Bone marrow smear. 250×250 px:
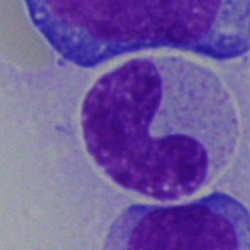Morphology — metamyelocyte.